Bone marrow smear
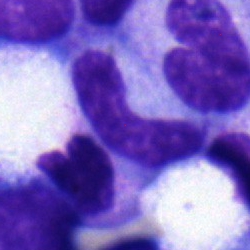A band-form neutrophil.